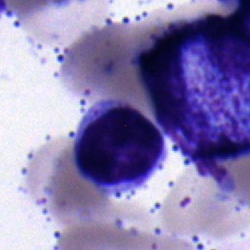

Single-cell crop from a bone marrow smear: lymphocyte.